Bone marrow smear. 250×250 px. Brightfield microscopy, 40× oil immersion: 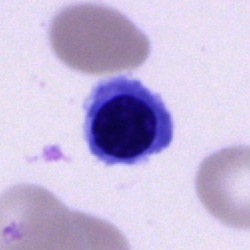
Morphology — erythroblast.